Cell of interest centered in the field. Bone marrow aspirate smear. Brightfield microscopy, 40× oil immersion
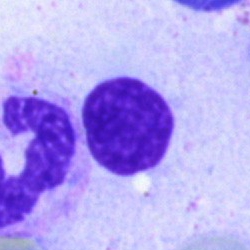

This is an artifact.